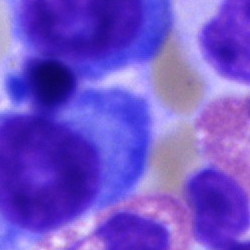

Single-cell crop from a bone marrow smear: plasma cell.